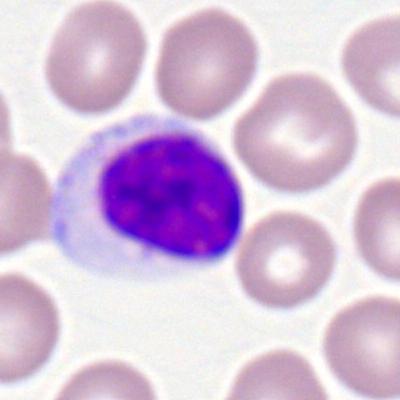

{"cell_type": "typical lymphocyte", "lineage": "lymphoid"}